Bone marrow aspirate smear:
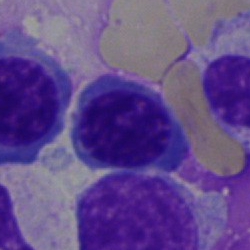Nucleated red blood cell.